Bone marrow aspirate smear: 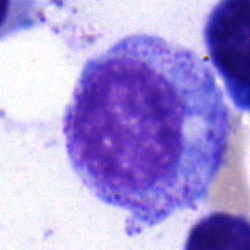

This is a progranulocyte.